Bone marrow smear — 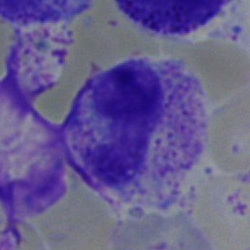

The cell shown is a band neutrophil.